Bone marrow smear — 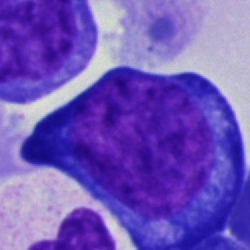

Cell at the center identified as a proerythroblast.